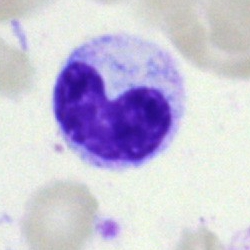 The cell shown is a neutrophil (band).